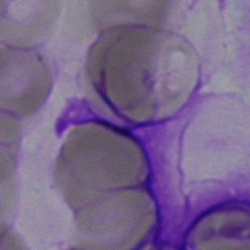

Morphology consistent with an artefact.